Peripheral blood film: 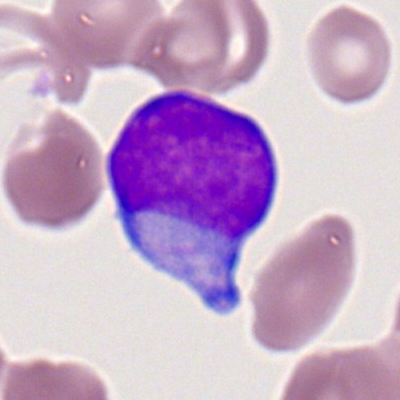Cell at the center identified as a myeloid blast.